Peripheral blood film · image size 400×400 · field centered on one cell:
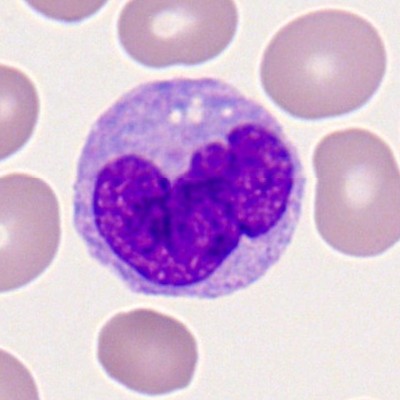 Morphological class — monocyte.